Bone marrow aspirate smear; brightfield, 40× oil-immersion objective
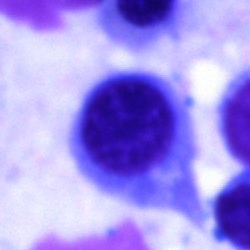

This is an erythroblast.